250 by 250 pixels; brightfield, 40× oil-immersion objective; bone marrow aspirate smear — 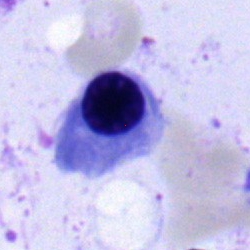Q: What is the morphological classification of this cell?
A: Nucleated red blood cell.